40× oil immersion; bone marrow smear; MGG-stained
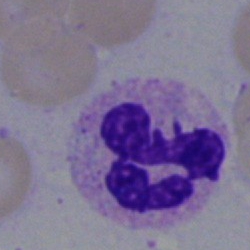
A neutrophil (segmented).